Bone marrow aspirate smear. Brightfield, 40× oil-immersion objective.
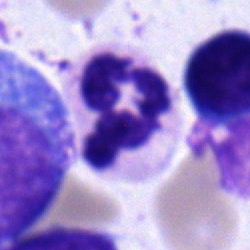 Specimen: bone marrow smear.
Morphological class: neutrophil (segmented).
Lineage: myeloid.